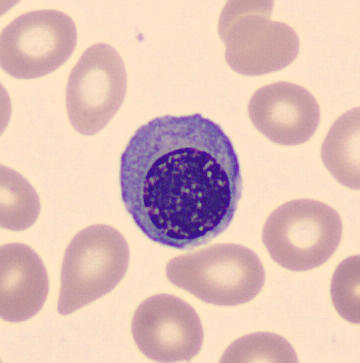 Single-cell crop from a peripheral blood smear: nucleated red cell.